Bone marrow aspirate smear:
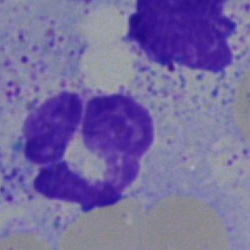
Cell type: segmented neutrophil.